Bone marrow aspirate smear.
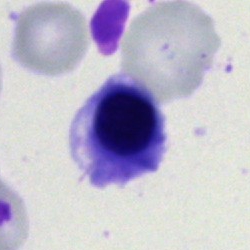Morphology consistent with a nucleated red cell.